250 by 250 pixels; bone marrow smear; 40× oil immersion.
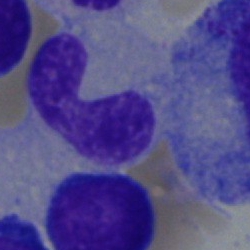Morphological class — stab cell.